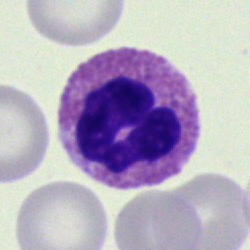Classification — eosinophilic granulocyte.